Bone marrow aspirate smear.
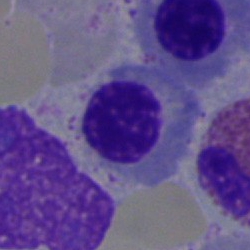
This is a normoblast.